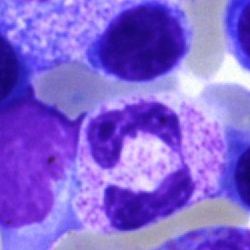 Morphological class — segmented neutrophil.